Bone marrow smear.
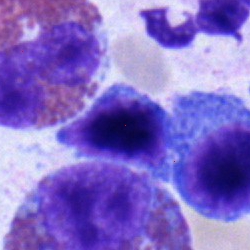
A lymphocyte.